Brightfield, 40× oil-immersion objective; bone marrow aspirate smear:
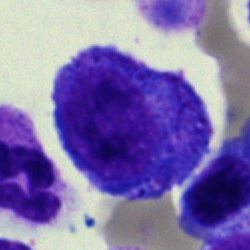

Specimen: bone marrow aspirate smear.
Cell: promyelocyte.
Lineage: myeloid.